Image size 400×400; peripheral blood smear.
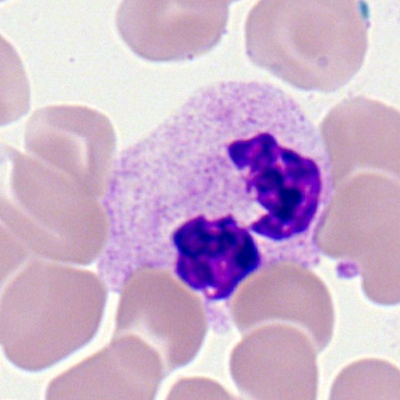The cell is neutrophil (segmented).